Bone marrow aspirate smear; single-cell crop; brightfield microscopy, 40× oil immersion — 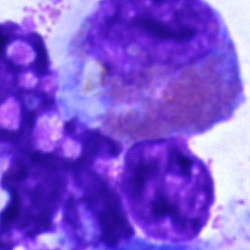

Cell — eosinophilic granulocyte.